Brightfield microscopy, 40× oil immersion · image size 250×250 · bone marrow aspirate smear — 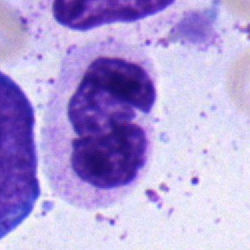

Q: What cell is this?
A: This is a segmented neutrophil.